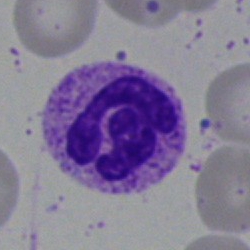
The cell is segmented neutrophil.